Brightfield, 40× oil-immersion objective · bone marrow aspirate smear: 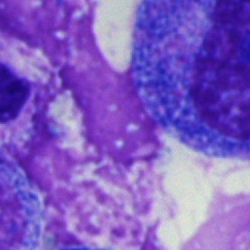 This is an artefact.